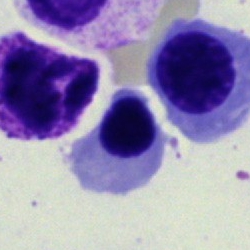 Single-cell crop from a bone marrow smear: erythroblast.